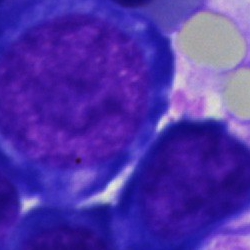 {"cell_type": "proerythroblast", "lineage": "erythroid"}